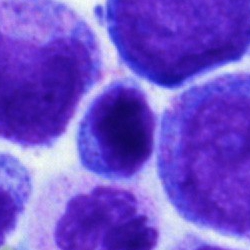This is a lymphocyte.